Bone marrow smear — 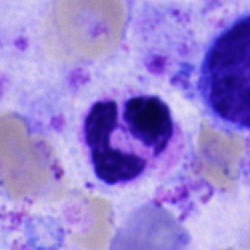{"cell_type": "neutrophil (segmented)", "lineage": "myeloid"}